Pappenheim-stained; bone marrow aspirate smear: 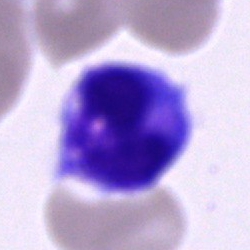
Morphology — monocyte.